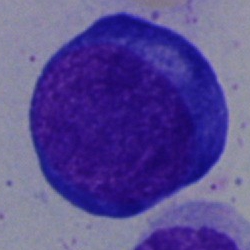 {"cell_type": "normoblast", "lineage": "erythroid"}